Bone marrow aspirate smear — 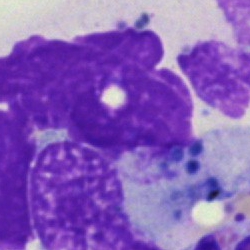
Specimen: bone marrow aspirate smear.
Cell: artefact.